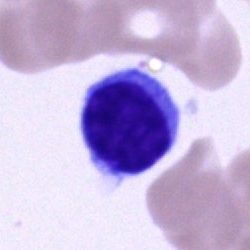The cell shown is a lymphocyte.